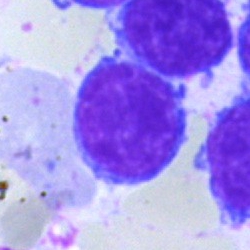 Q: Which cell type is shown here?
A: Lymphocyte.